Bone marrow smear:
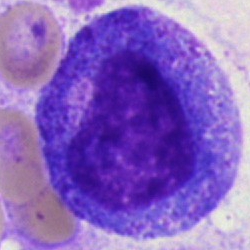
The morphological class is progranulocyte.